250×250; bone marrow aspirate smear; brightfield, 40× oil-immersion objective:
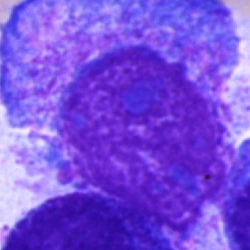

Classification = promyelocyte.